Bone marrow aspirate smear — 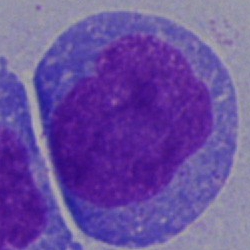 A blast cell.